Bone marrow smear; Pappenheim-stained — 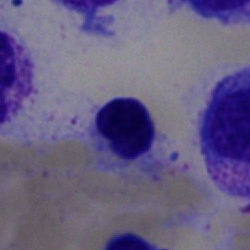

Normoblast.